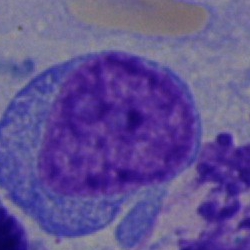Single-cell crop from a bone marrow smear: blast.